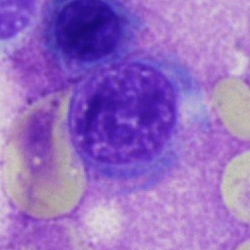
{"cell_type": "normoblast", "lineage": "erythroid"}